Bone marrow smear: 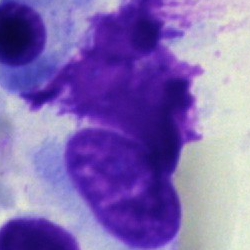Classification = artifact.